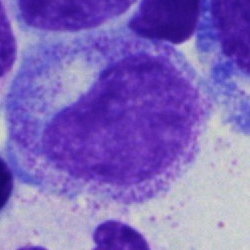
Q: What is shown here?
A: A promyelocyte.